Bone marrow aspirate smear: 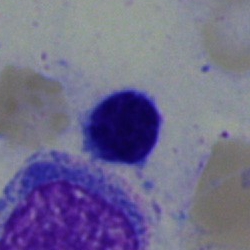

Morphology → lymphocyte.